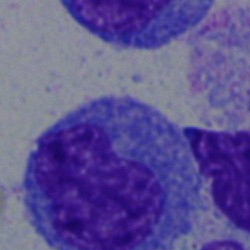
Cell = blast.